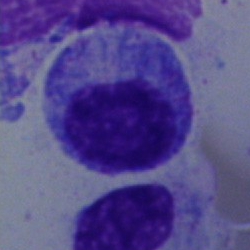

Showing a progranulocyte.